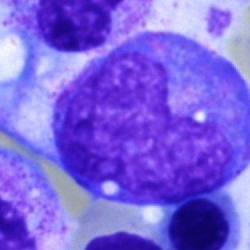 Cell type — promyelocyte.